Peripheral blood smear — 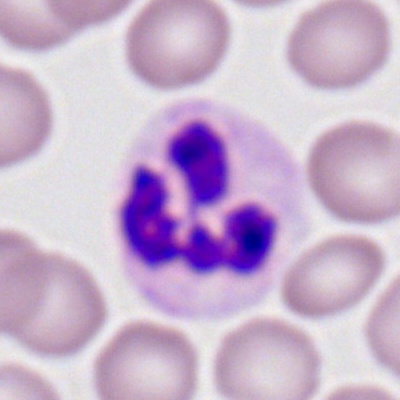Q: Which cell type is shown here?
A: Neutrophil (segmented).